250×250 px; bone marrow smear; May-Grünwald-Giemsa stain — 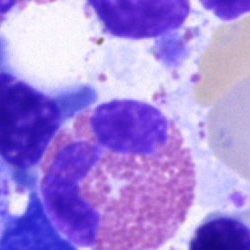 An eosinophil.